Peripheral blood smear.
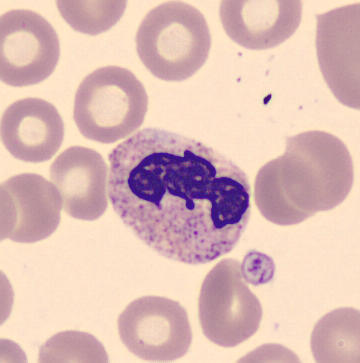Classification: polymorphonuclear neutrophil.